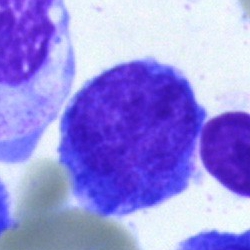 Cell: blast.